Pappenheim-stained. Bone marrow aspirate smear
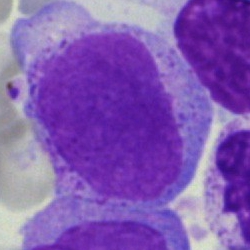

Showing a blast.